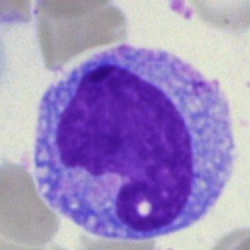This is a monocyte.